Bone marrow smear. Cell of interest centered in the field.
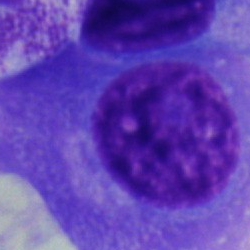
Morphology → plasmacyte.